Bone marrow smear. Brightfield microscopy, 40× oil immersion: 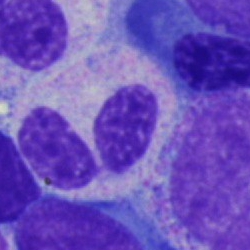

Classification = polymorphonuclear neutrophil.